Field centered on one cell · 250×250 · bone marrow aspirate smear — 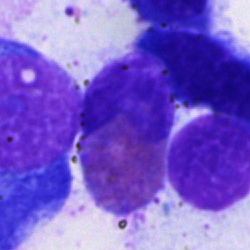The cell shown is an eosinophilic granulocyte.